Bone marrow aspirate smear: 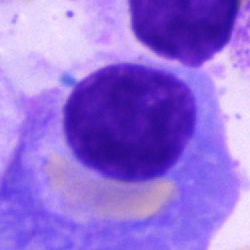 Cell type — plasmacyte.